Bone marrow aspirate smear:
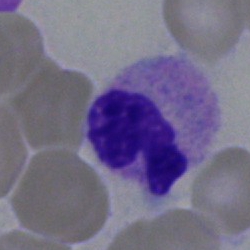

Specimen: bone marrow aspirate smear.
Cell: polymorphonuclear neutrophil.
Lineage: myeloid.